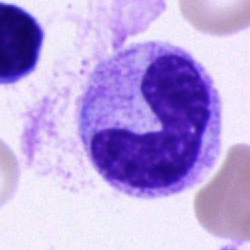

The cell type is band-form neutrophil.